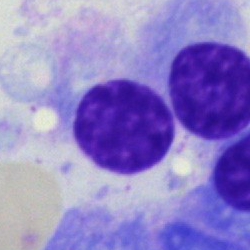

Single-cell crop from a bone marrow smear: plasmacyte.